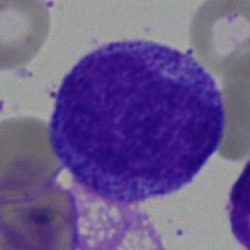 Cell at the center identified as a promyelocyte.